Bone marrow aspirate smear: 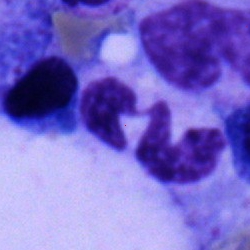 This is a polymorphonuclear neutrophil.